Bone marrow smear · 40× oil immersion
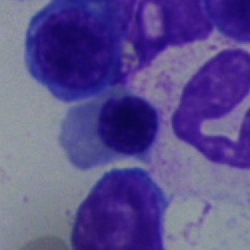Erythroblast.